Bone marrow smear:
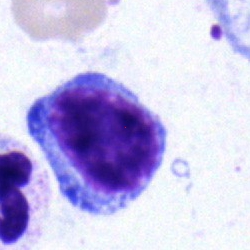

Morphology — lymphocyte.